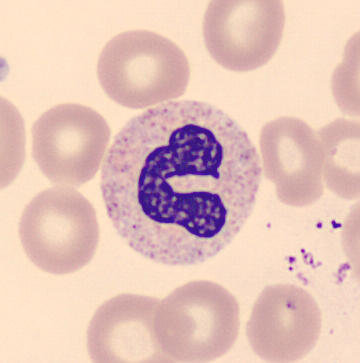Q: What is the morphological classification of this cell?
A: Stab cell.
Acquisition: CellaVision DM96 digital cell image; peripheral blood smear.